Bone marrow aspirate smear — 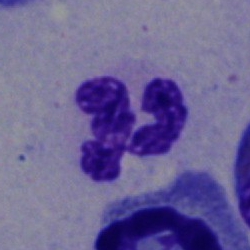

Classification: polymorphonuclear neutrophil.